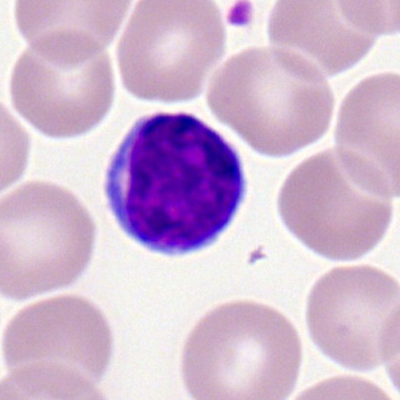

Q: What type of cell is this?
A: It is a typical lymphocyte.